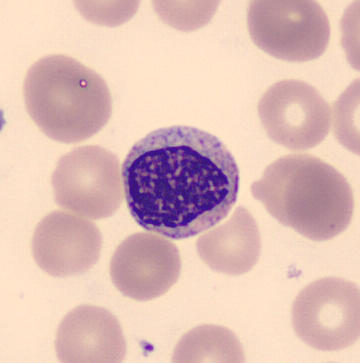

Q: What cell is this?
A: This is a metamyelocyte. Acquisition: Peripheral blood smear.